Bone marrow smear:
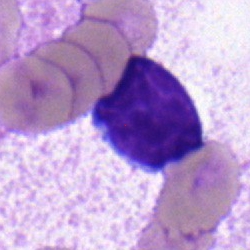{"cell_type": "lymphocyte"}